Peripheral blood film: 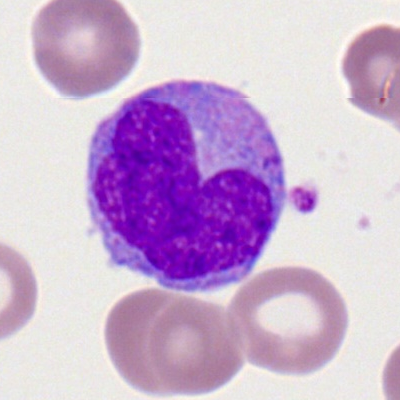Showing a monocyte.